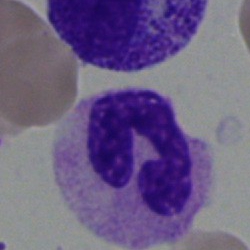

Q: What is shown here?
A: A neutrophil (segmented).